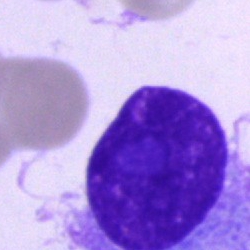
Specimen: bone marrow aspirate smear.
Classification: plasma cell.